Peripheral blood film. 100× objective, oil immersion: 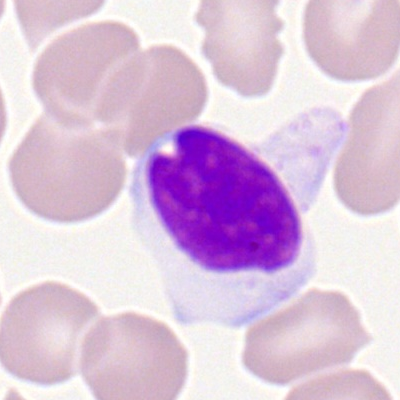Cell at the center identified as a lymphocyte.